Bone marrow smear; brightfield, 40× oil-immersion objective — 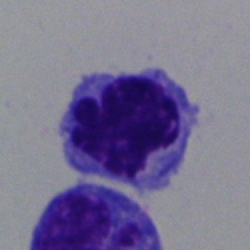 Q: What type of cell is this?
A: This is a nucleated red blood cell.